Bone marrow aspirate smear. 40× oil immersion:
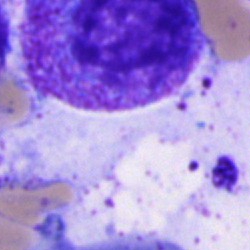
The cell is promyelocyte.